Brightfield, 40× oil-immersion objective. Bone marrow aspirate smear. Pappenheim-stained: 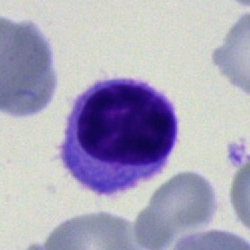

The cell type is lymphocyte.